Bone marrow aspirate smear. Pappenheim-stained — 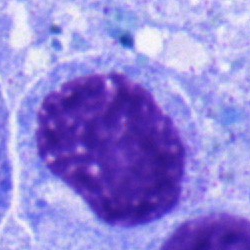

Specimen: bone marrow aspirate smear.
Cell: myelocyte.